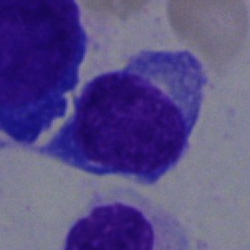
The morphological class is lymphocyte.